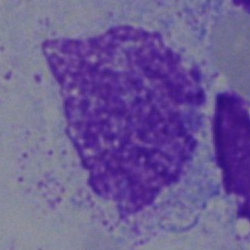

The morphological class is artifact.